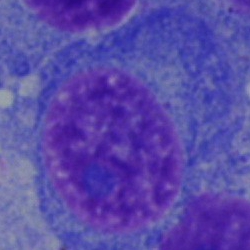Specimen: bone marrow aspirate smear.
Cell: plasma cell.